Bone marrow smear · 250×250 px · May-Grünwald-Giemsa stain
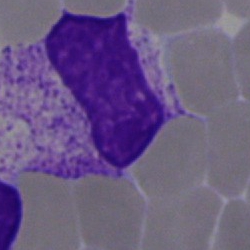 Band neutrophil.